Peripheral blood film — 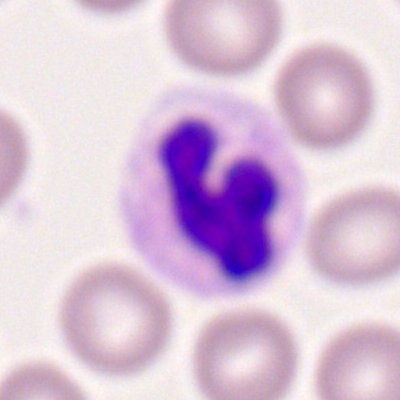 Showing a neutrophil (segmented).